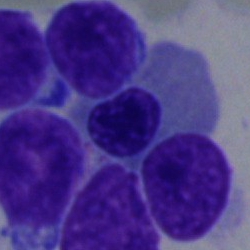
Q: What cell is this?
A: A normoblast.